40× oil immersion · bone marrow smear — 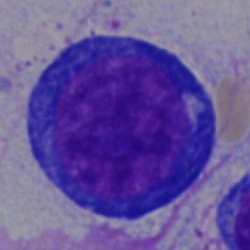

Morphology consistent with a proerythroblast.